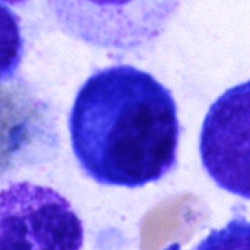 Specimen: bone marrow aspirate smear.
Classification: plasmacyte.
Lineage: lymphoid.